Peripheral blood smear
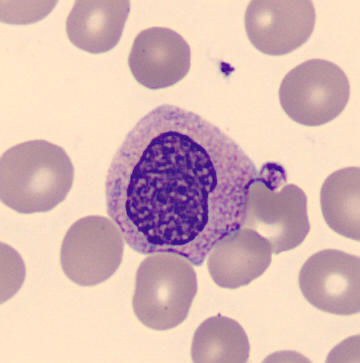

Cell — myelocyte.